Peripheral blood smear — 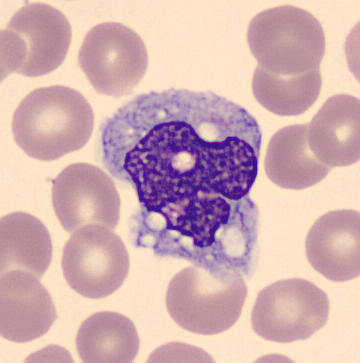 Morphology consistent with a monocyte.